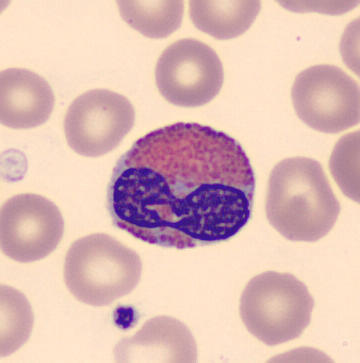

Specimen: peripheral blood film.
Classification: eosinophilic granulocyte.
Lineage: myeloid.